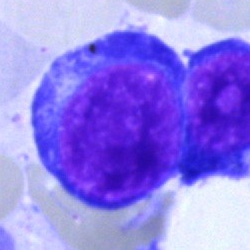 Q: What is the morphological classification of this cell?
A: This is a proerythroblast.